Cropped around one cell; bone marrow smear
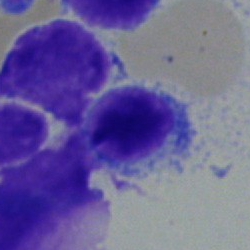Lymphocyte.